Bone marrow smear: 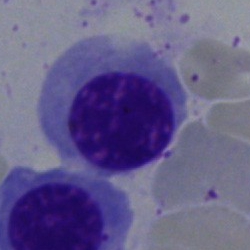 Morphology — normoblast.